Peripheral blood film. Cell of interest centered in the field:
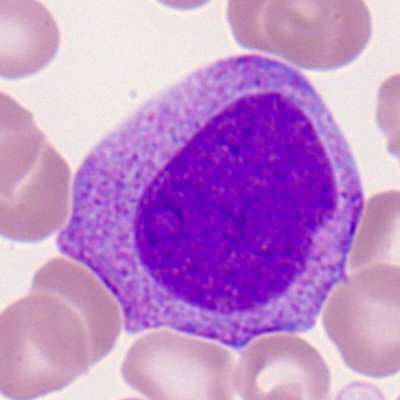
Cell type: progranulocyte.